Single-cell crop; peripheral blood smear
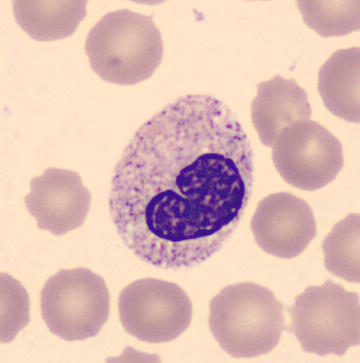
The morphological class is band-form neutrophil.